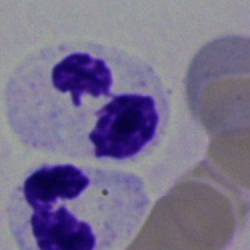

Single-cell crop from a bone marrow smear: polymorphonuclear neutrophil.